250×250. Bone marrow smear:
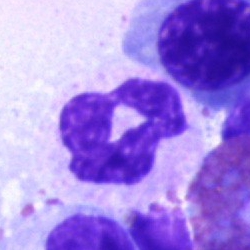

Q: What cell is this?
A: A segmented neutrophil.